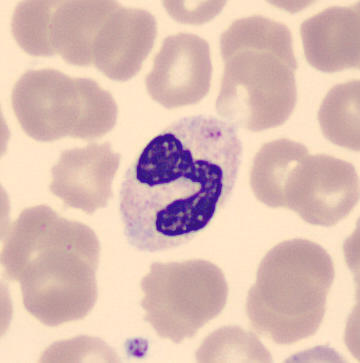

Peripheral blood film. CellaVision DM96.

Q: What is shown here?
A: It is a band-form neutrophil.